Bone marrow aspirate smear · MGG-stained
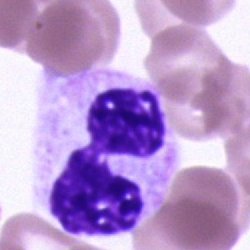

Cell = neutrophil (segmented).